Bone marrow smear:
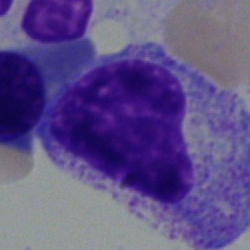
This is a myelocyte.